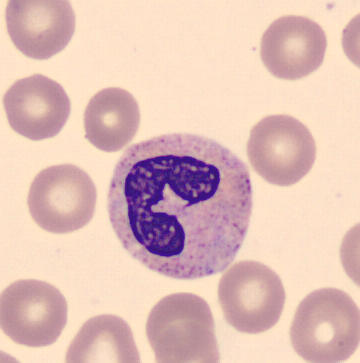 Acquisition: Peripheral blood film.

Q: What is the morphological classification of this cell?
A: It is a band neutrophil.